Bone marrow smear.
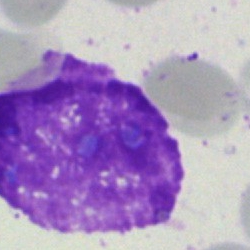 Specimen: bone marrow smear.
Morphological class: artefact.